Peripheral blood film. Single-cell crop.
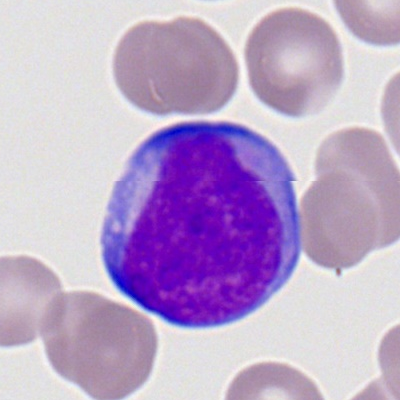

A myeloid blast.